Bone marrow smear — 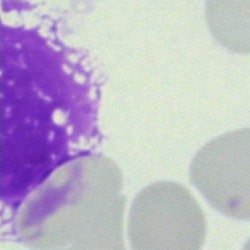
Morphology consistent with an artefact.